Bone marrow smear. Brightfield, 40× oil-immersion objective.
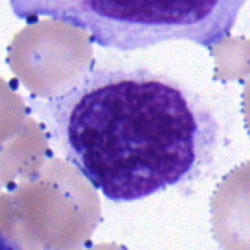
Showing a lymphocyte.